Single-cell crop · bone marrow smear:
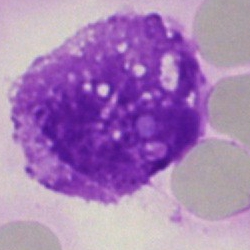
Cell type: artifact.